Bone marrow smear: 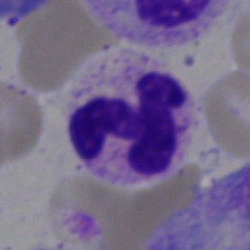Q: What is shown here?
A: A segmented neutrophil.